Bone marrow smear — 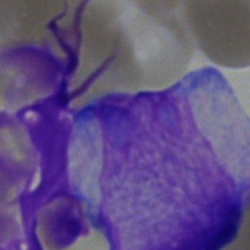
Morphology → blast.